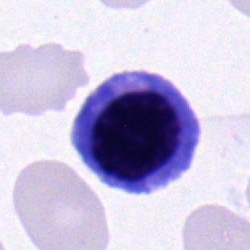 The cell shown is a lymphocyte.